Bone marrow aspirate smear
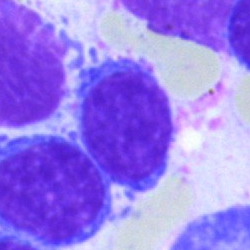

This is a lymphocyte.